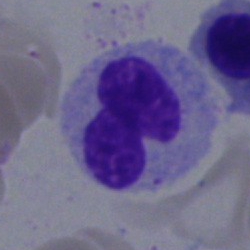 Cell at the center identified as a polymorphonuclear neutrophil.